Cell of interest centered in the field. Bone marrow smear. Image size 250×250: 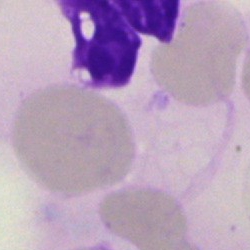
Classification: artifact.